Bone marrow aspirate smear. MGG-stained
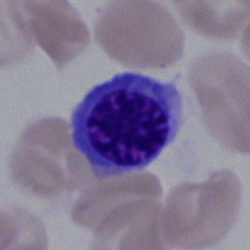
Morphology consistent with a nucleated red cell.